40× objective, oil immersion · bone marrow smear:
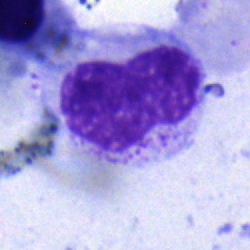

The cell shown is a metamyelocyte.